Bone marrow smear; MGG-stained: 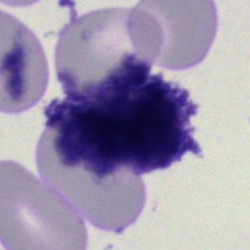Artefact.